Bone marrow smear.
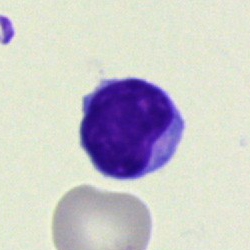
{"cell_type": "lymphocyte", "lineage": "lymphoid"}